Bone marrow aspirate smear: 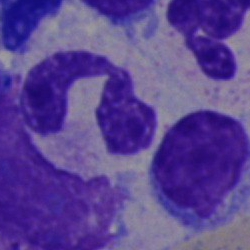
Morphological class = segmented neutrophil.